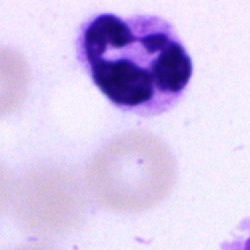Showing a segmented neutrophil.